Image size 250×250. Bone marrow aspirate smear
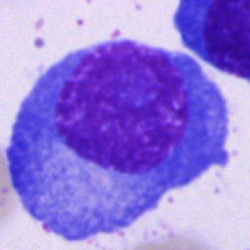Q: What type of cell is this?
A: A plasma cell.